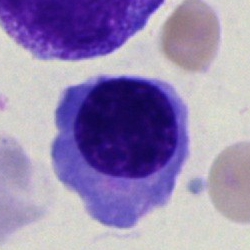
Cell type: normoblast.